Single-cell crop; brightfield, 40× oil-immersion objective; bone marrow smear — 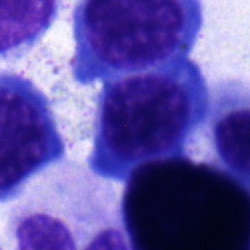 Showing an erythroblast.